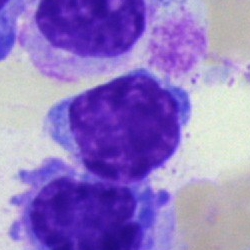 Q: What cell is this?
A: Lymphocyte.